Field centered on one cell. Bone marrow smear:
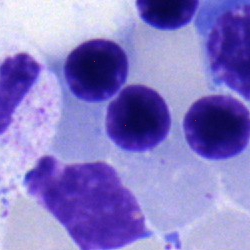Nucleated red cell.